Bone marrow aspirate smear:
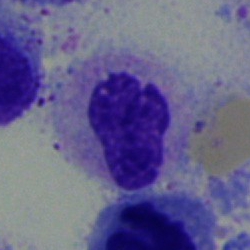

Cell at the center identified as a band-form neutrophil.